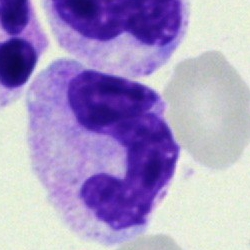A polymorphonuclear neutrophil on a bone marrow smear.